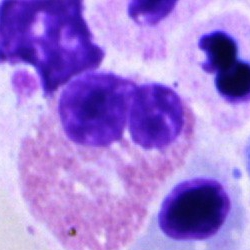
Specimen: bone marrow aspirate smear.
Cell type: eosinophilic granulocyte.
Lineage: myeloid.